Bone marrow smear · image size 250×250
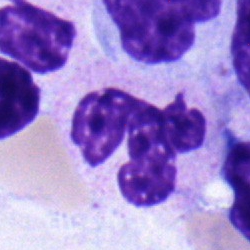 The cell shown is a segmented neutrophil.